Bone marrow aspirate smear
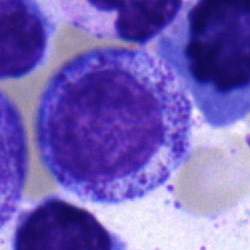

Morphological class = myelocyte.